Bone marrow smear
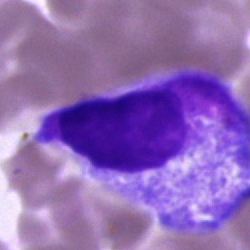 Impression → artefact.